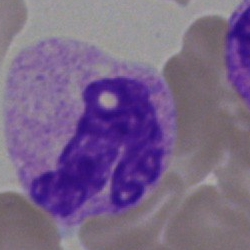{"cell_type": "segmented neutrophil"}